Peripheral blood smear.
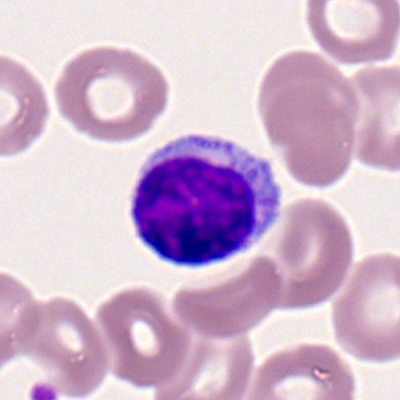
This is a typical lymphocyte.